250 by 250 pixels · Pappenheim-stained · bone marrow smear
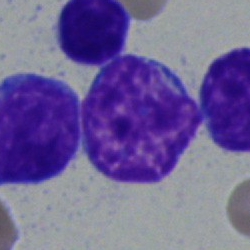 Morphology consistent with a lymphocyte.